Cell of interest centered in the field. Bone marrow aspirate smear. 40× objective, oil immersion
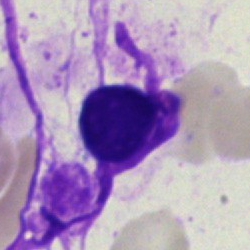 Cell at the center identified as an artifact.